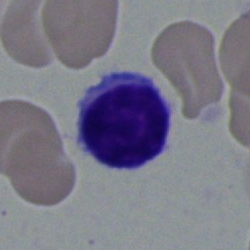

Lymphocyte.